Bone marrow aspirate smear · May-Grünwald-Giemsa/Pappenheim stain · 250×250 px:
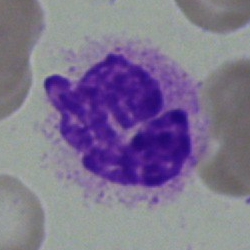

{"cell_type": "polymorphonuclear neutrophil", "lineage": "myeloid"}